Bone marrow smear: 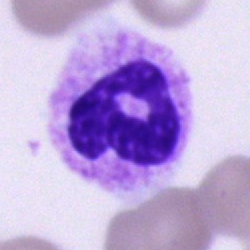
Q: Identify the cell.
A: A neutrophil (segmented).